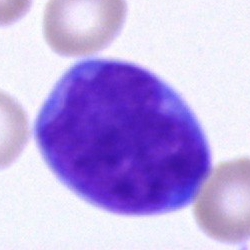

{"cell_type": "unidentifiable cell"}